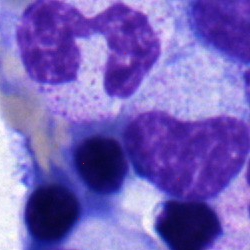 Impression — polymorphonuclear neutrophil.